Bone marrow smear · 40× objective, oil immersion: 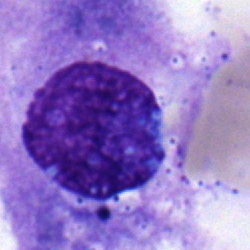

Specimen: bone marrow smear.
Cell: plasmacyte.